Bone marrow smear · single-cell crop.
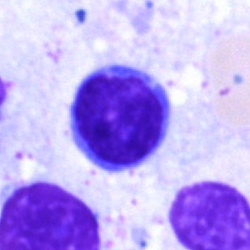
Cell — lymphocyte.